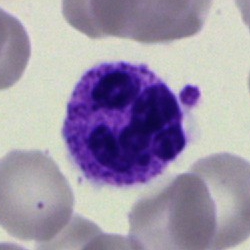
Impression — segmented neutrophil.